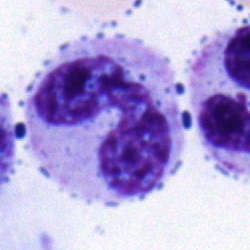

Cell — band-form neutrophil.